Bone marrow aspirate smear — 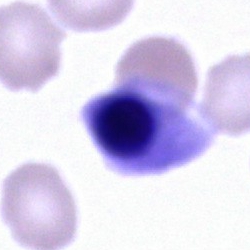Nucleated red blood cell.